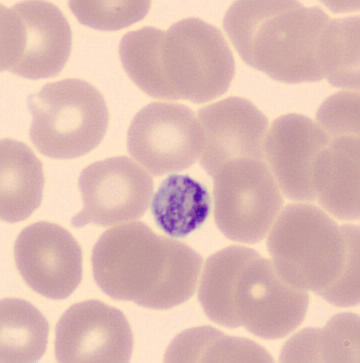
Peripheral blood film. This is a thrombocyte.